Bone marrow smear. 250×250 px
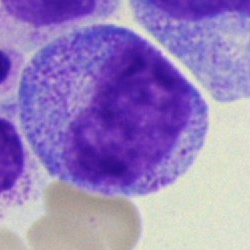

A progranulocyte.